Bone marrow smear
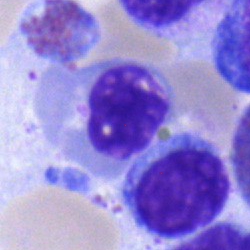
Morphology consistent with a nucleated red cell.